Pappenheim-stained. Bone marrow aspirate smear: 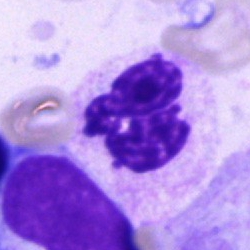 Showing a neutrophil (segmented).